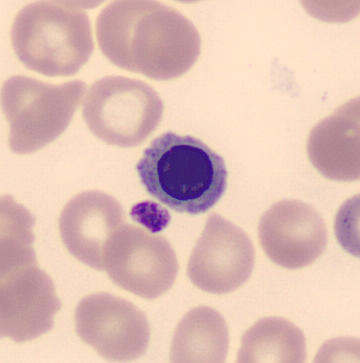

Single-cell crop from a peripheral blood smear: nucleated red cell.